Bone marrow smear. Brightfield microscopy, 40× oil immersion. 250 by 250 pixels
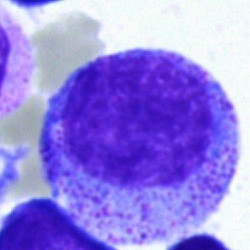

Specimen: bone marrow aspirate smear.
Cell: progranulocyte.